Bone marrow smear — 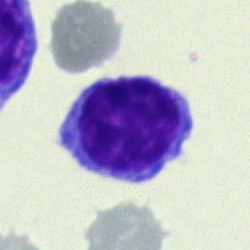 Cell at the center identified as a lymphocyte.